Cell of interest centered in the field; peripheral blood film: 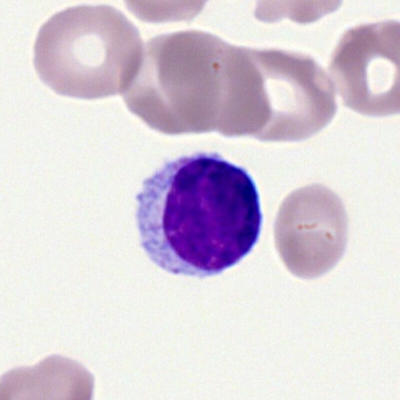 The classification is lymphocyte.